Brightfield, 40× oil-immersion objective. Bone marrow smear: 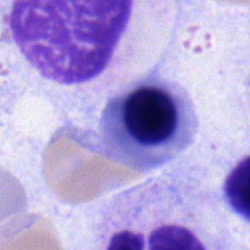A nucleated red blood cell.